MGG-stained; bone marrow smear — 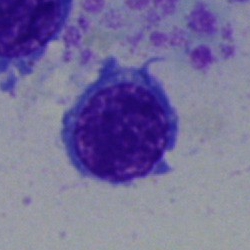 Specimen: bone marrow aspirate smear.
Cell type: erythroblast.